Field centered on one cell · peripheral blood smear — 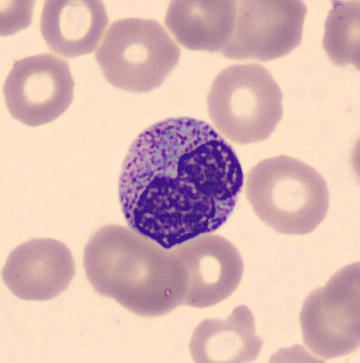
Cell at the center identified as a metamyelocyte.